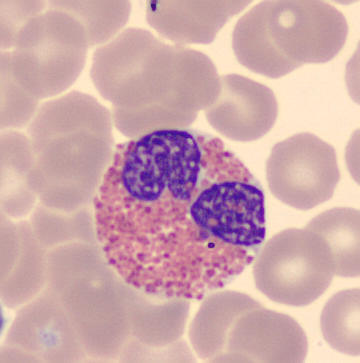Peripheral blood smear. Cell = eosinophil.